Bone marrow aspirate smear: 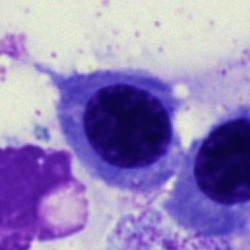
{"cell_type": "nucleated red cell"}